Peripheral blood film · image size 400×400:
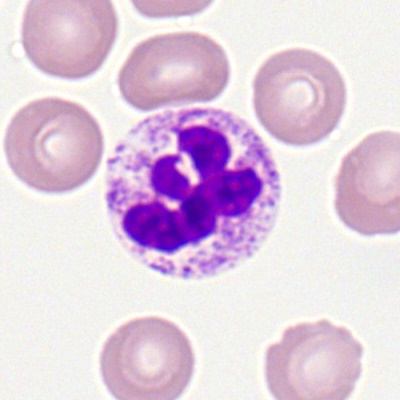
{"cell_type": "neutrophil (segmented)", "lineage": "myeloid"}